Peripheral blood smear
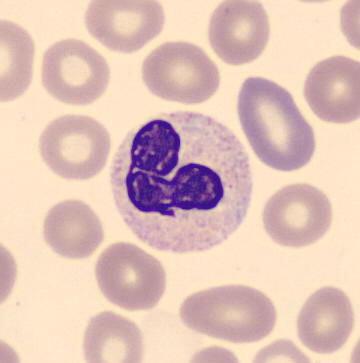 The cell type is neutrophil (band).